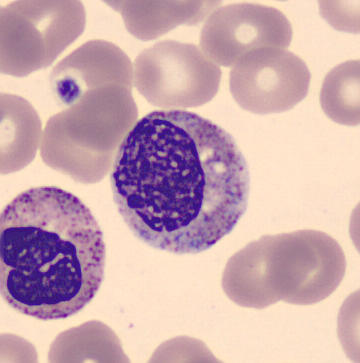 Showing a myelocyte.